Bone marrow aspirate smear · brightfield, 40× oil-immersion objective · single-cell crop: 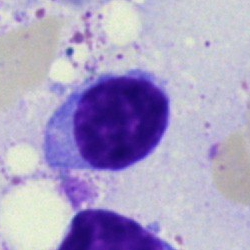

Classification: lymphocyte.